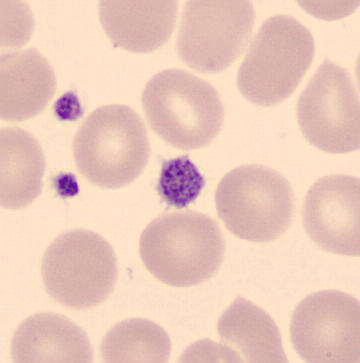

Specimen: peripheral blood film.
Classification: platelet (thrombocyte).
Acquisition: Imaged on a CellaVision DM96 analyser.